40× objective, oil immersion. Bone marrow smear: 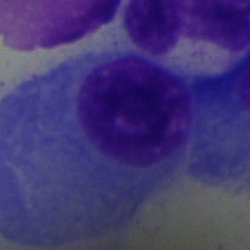 The morphological class is plasmacyte.